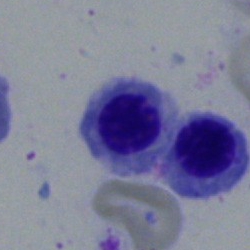 This is a nucleated red blood cell.